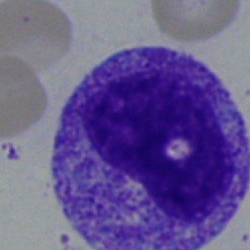
Q: Which cell type is shown here?
A: Myelocyte.